Bone marrow smear — 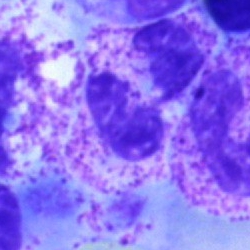 {"cell_type": "segmented neutrophil"}